Bone marrow smear.
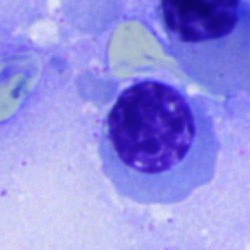

Specimen: bone marrow smear.
Cell: nucleated red blood cell.
Lineage: erythroid.